Bone marrow smear. Brightfield, 40× oil-immersion objective. Pappenheim-stained
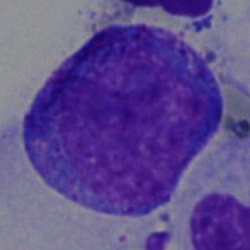 Cell — progranulocyte.